Bone marrow smear: 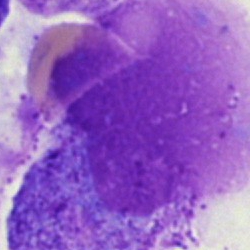Morphology → artefact.